Pappenheim-stained; bone marrow aspirate smear; cropped around one cell
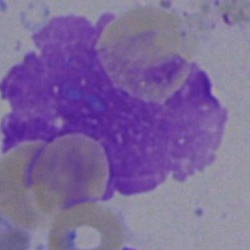
Q: What is shown here?
A: It is an artifact.